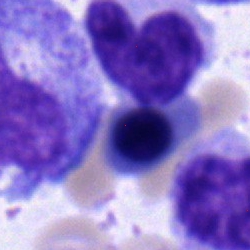

Impression — nucleated red cell.